Bone marrow aspirate smear: 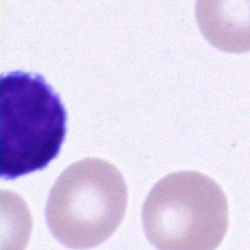 Morphology consistent with a lymphocyte.